Bone marrow smear: 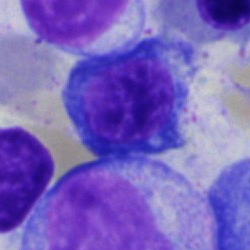
Q: What cell is this?
A: This is a nucleated red blood cell.